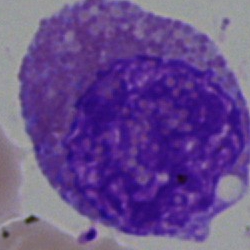
Bone marrow aspirate smear, cell at the center — eosinophil.